Bone marrow aspirate smear
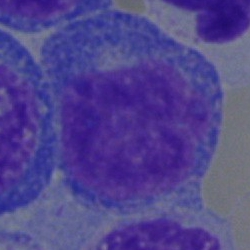 The cell type is blast cell.